Bone marrow smear: 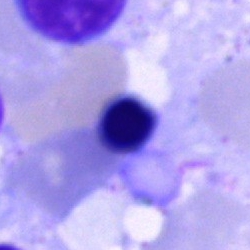
The cell shown is an erythroblast.